Bone marrow aspirate smear:
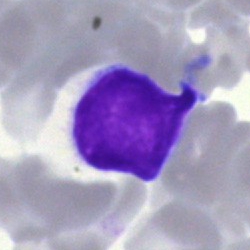{"cell_type": "lymphocyte", "lineage": "lymphoid"}